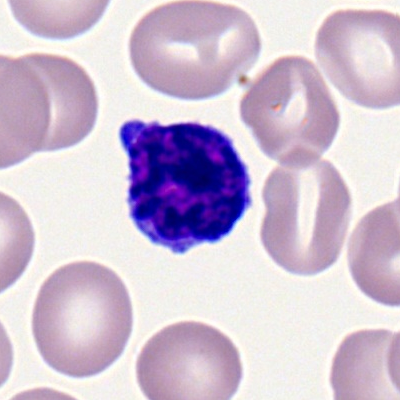 The cell is typical lymphocyte.